Bone marrow smear:
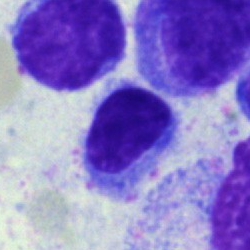Showing a lymphocyte.